40× objective, oil immersion. Bone marrow aspirate smear — 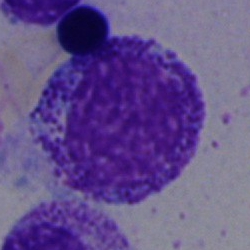Morphology consistent with a myelocyte.